Bone marrow smear; field centered on one cell; 40× oil immersion:
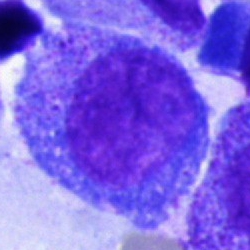
This is a promyelocyte.